Field centered on one cell · bone marrow smear — 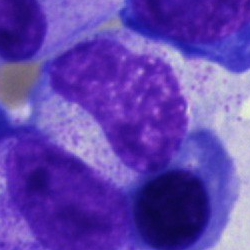 Specimen: bone marrow smear.
Cell type: metamyelocyte.
Lineage: myeloid.